Field centered on one cell. Bone marrow aspirate smear. May-Grünwald-Giemsa stain:
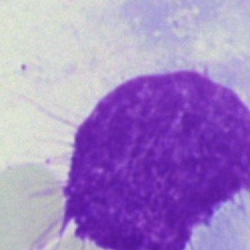Q: What is shown here?
A: An artefact.